Bone marrow smear:
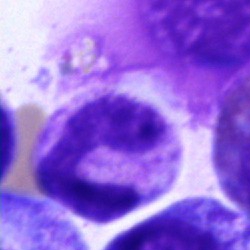

Classification = neutrophil (band).